Bone marrow smear
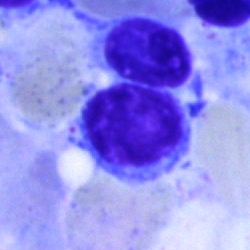
Classification = lymphocyte.